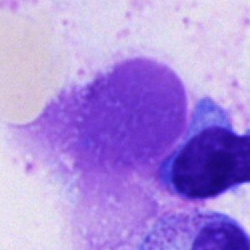
Morphology — artefact.